Bone marrow aspirate smear:
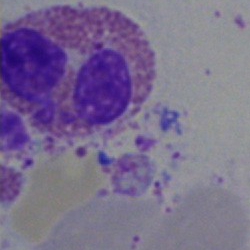Q: What type of cell is this?
A: This is an eosinophilic granulocyte.